40× objective, oil immersion · bone marrow aspirate smear.
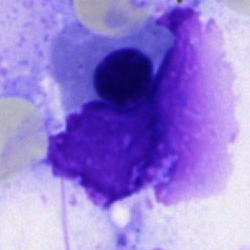
The cell is nucleated red cell.